Bone marrow aspirate smear — 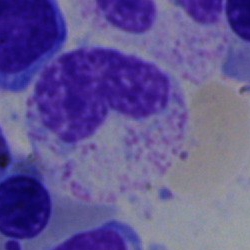Cell = stab cell.